360×360 · peripheral blood film · CellaVision DM96 digital cell image
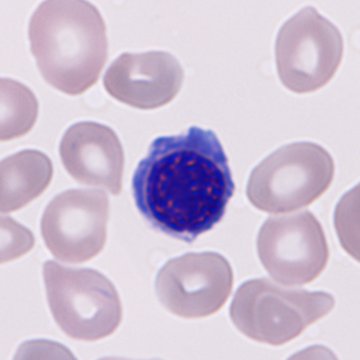

Morphological class — nucleated red blood cell.